Cropped around one cell. Bone marrow aspirate smear. Brightfield microscopy, 40× oil immersion — 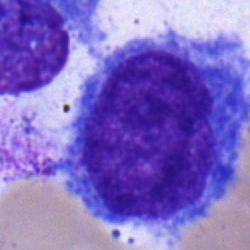 Morphology — blast cell.